Bone marrow smear:
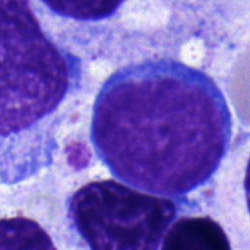Specimen: bone marrow smear.
Cell type: blast.